Bone marrow smear.
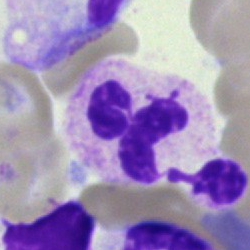
A neutrophil (segmented).